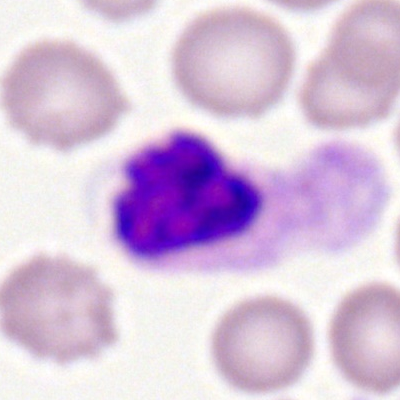Q: What type of cell is this?
A: Neutrophil (segmented).